Peripheral blood smear: 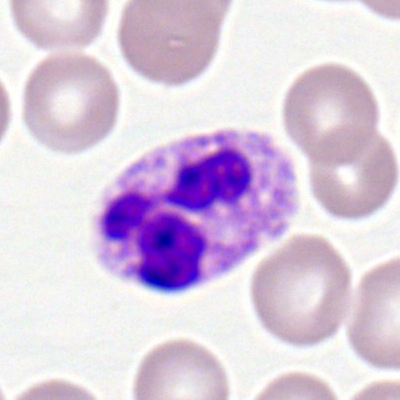 The cell type is segmented neutrophil.